May-Grünwald-Giemsa stain; bone marrow smear.
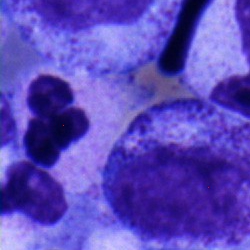Classification = neutrophil (segmented).